Bone marrow smear — 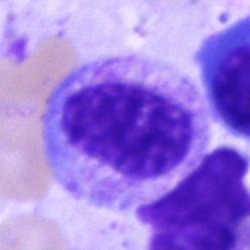
{"cell_type": "myelocyte"}